40× objective, oil immersion. Bone marrow aspirate smear.
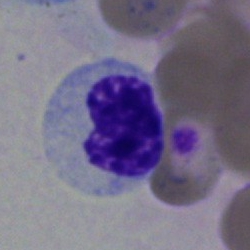

This is a stab cell.